Bone marrow smear. 40× objective, oil immersion — 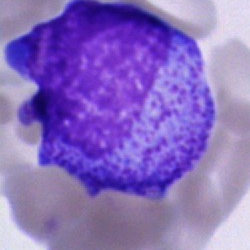The cell shown is a promyelocyte.